Bone marrow smear
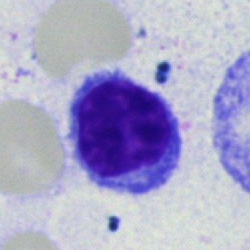 The classification is lymphocyte.